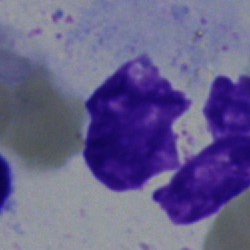Morphological class: artefact.